MGG-stained; bone marrow smear.
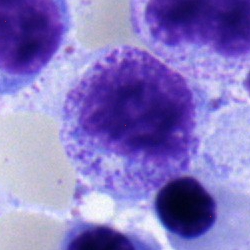The cell type is metamyelocyte.